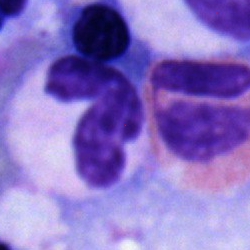 The cell shown is a segmented neutrophil.